Cell of interest centered in the field. Bone marrow smear. MGG-stained — 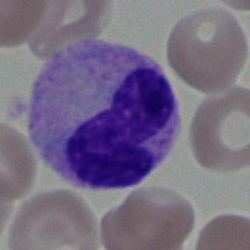Cell type: stab cell.